Bone marrow smear — 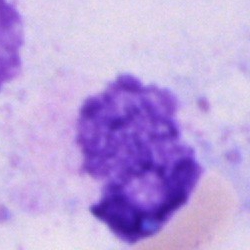

Specimen: bone marrow smear.
Cell type: artifact.